Bone marrow aspirate smear. Field centered on one cell:
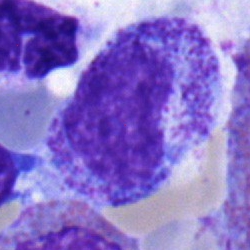 {"cell_type": "myelocyte", "lineage": "myeloid"}